Brightfield, 40× oil-immersion objective. Bone marrow smear — 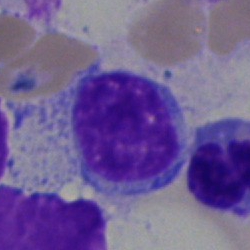
The classification is lymphocyte.